Bone marrow smear:
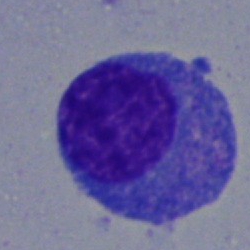

Morphology → blast cell.